Bone marrow smear
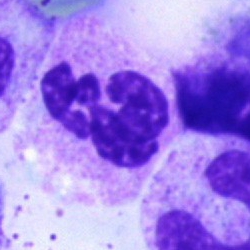 Q: What is the morphological classification of this cell?
A: This is a segmented neutrophil.